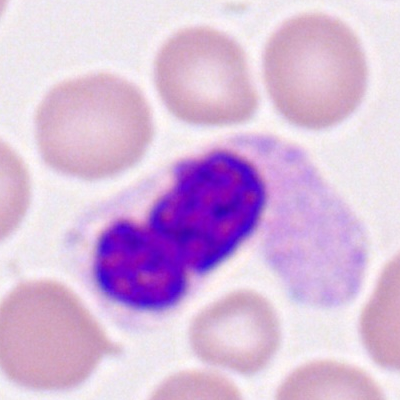

Q: What is shown here?
A: It is a neutrophil (segmented).